Bone marrow aspirate smear · field centered on one cell · 40× oil immersion — 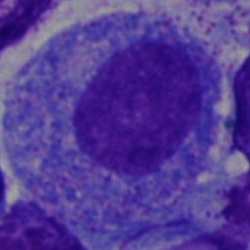

Specimen: bone marrow aspirate smear.
Classification: progranulocyte.